250×250 px · bone marrow aspirate smear · cropped around one cell
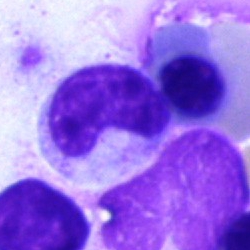
Q: What type of cell is this?
A: Neutrophil (band).